Cell of interest centered in the field. Bone marrow smear: 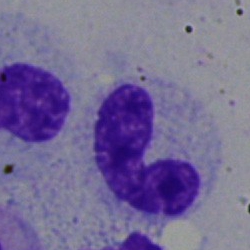 Cell at the center identified as a segmented neutrophil.